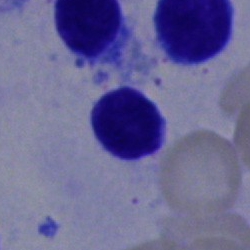Specimen: bone marrow smear.
Cell: lymphocyte.
Lineage: lymphoid.